250×250 px; brightfield, 40× oil-immersion objective; bone marrow smear — 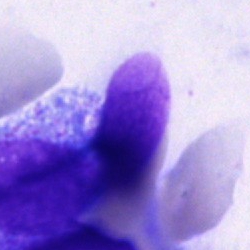

Cell at the center identified as an artefact.